Brightfield microscopy, 40× oil immersion · bone marrow smear — 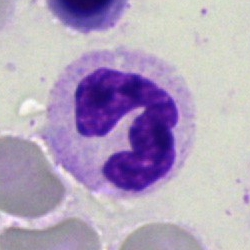

Polymorphonuclear neutrophil.